Peripheral blood film; Romanowsky stain; image size 400×400
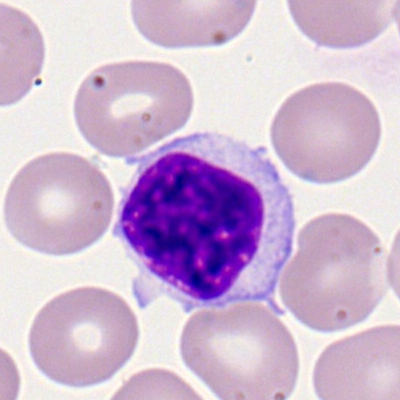
Cell type: typical lymphocyte.